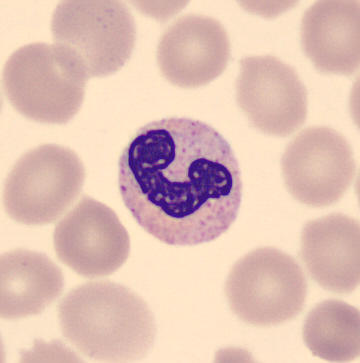Peripheral blood film. 360×363. Cell type — band neutrophil.